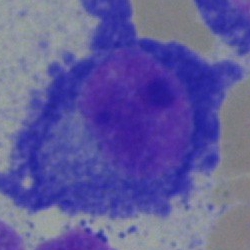
Specimen: bone marrow aspirate smear.
Classification: plasma cell.
Lineage: lymphoid.